Bone marrow aspirate smear: 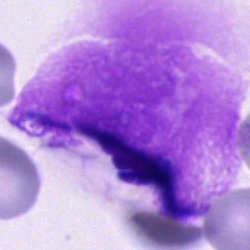Q: What is shown here?
A: It is an artifact.